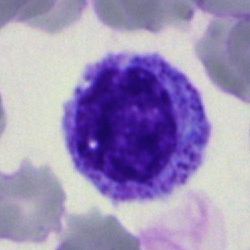

{"cell_type": "myelocyte"}